Bone marrow aspirate smear · cell of interest centered in the field
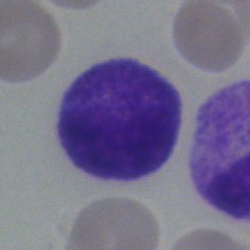Morphological class: myelocyte.